Bone marrow aspirate smear. Brightfield microscopy, 40× oil immersion: 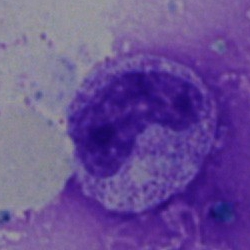 Q: What is shown here?
A: It is a band neutrophil.